Bone marrow smear. 250 by 250 pixels — 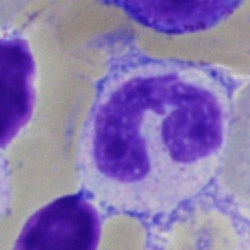

Cell type: polymorphonuclear neutrophil.